250×250 px · bone marrow aspirate smear
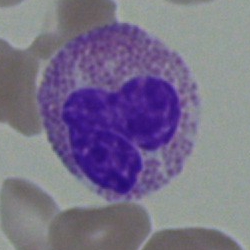 Showing an eosinophilic granulocyte.